Bone marrow aspirate smear: 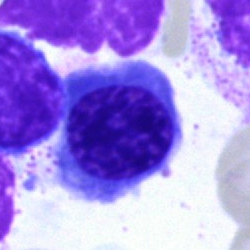A nucleated red blood cell.